MGG-stained · bone marrow smear:
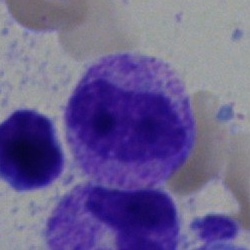

The cell shown is a metamyelocyte.